Bone marrow aspirate smear
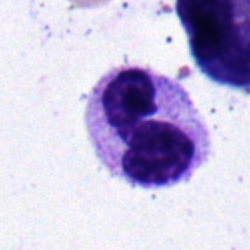Specimen: bone marrow smear.
Cell type: neutrophil (segmented).
Lineage: myeloid.